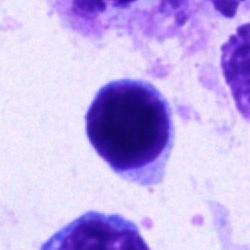

Bone marrow aspirate smear, cell at the center — lymphocyte.